Bone marrow aspirate smear.
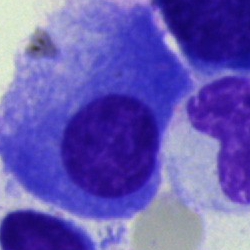 Morphology consistent with a plasma cell.